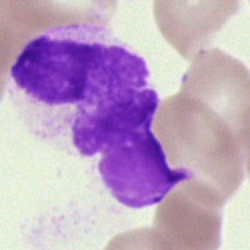
This is an artifact.